Bone marrow smear:
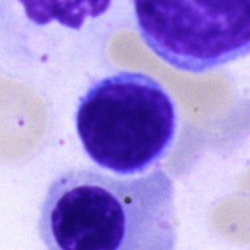

Cell at the center identified as a lymphocyte.